Bone marrow aspirate smear · image size 250×250:
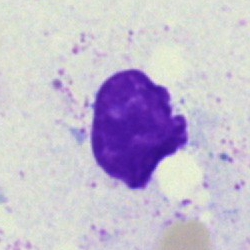

The cell is artifact.